Field centered on one cell. Bone marrow aspirate smear. Brightfield, 40× oil-immersion objective: 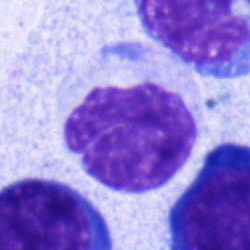

Morphological class — monocyte.